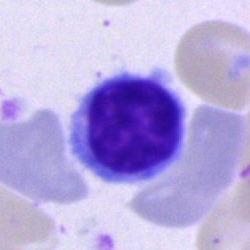

Morphology → plasmacyte.